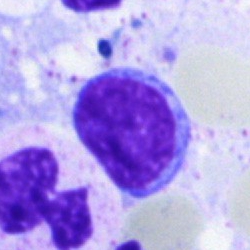 The cell is lymphocyte.